Pappenheim-stained; bone marrow smear — 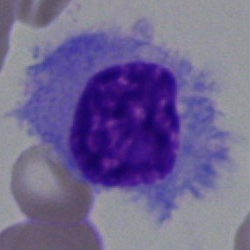Morphology consistent with a hairy cell.